May-Grünwald-Giemsa stain. Bone marrow smear:
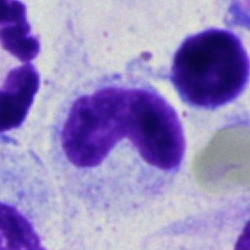Impression — neutrophil (band).